May-Grünwald-Giemsa stain. 40× oil immersion. Bone marrow aspirate smear: 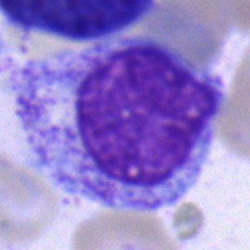

The cell shown is a myelocyte.